Bone marrow aspirate smear; brightfield, 40× oil-immersion objective.
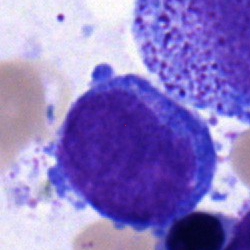
Blast.